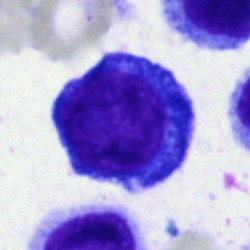

Bone marrow aspirate smear, cell at the center — proerythroblast.